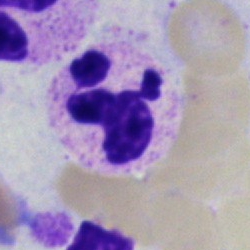
Q: What type of cell is this?
A: Segmented neutrophil.